Brightfield microscopy, 40× oil immersion; May-Grünwald-Giemsa/Pappenheim stain; bone marrow aspirate smear:
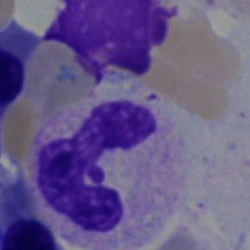

Q: Identify the cell.
A: Neutrophil (segmented).